Brightfield microscopy, 40× oil immersion. Bone marrow aspirate smear
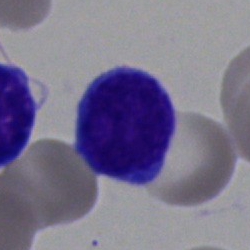This is a lymphocyte.